250×250. Bone marrow smear — 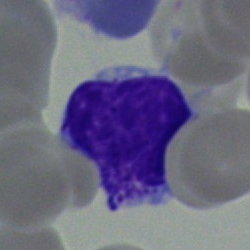 A myelocyte.